Bone marrow smear · image size 250×250:
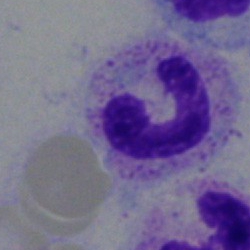

Morphology — polymorphonuclear neutrophil.